Cropped around one cell; bone marrow smear — 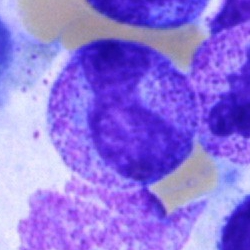

Q: What type of cell is this?
A: It is a stab cell.